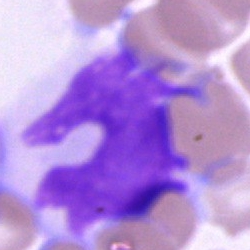

Q: What is the morphological classification of this cell?
A: A lymphocyte.